Bone marrow smear: 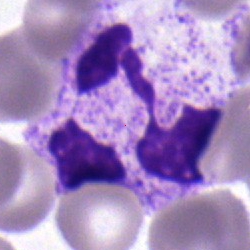

Morphology → neutrophil (segmented).